Bone marrow smear — 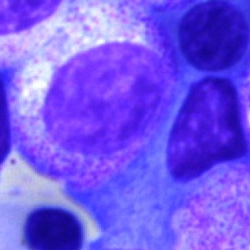

{"cell_type": "myelocyte", "lineage": "myeloid"}